Bone marrow smear:
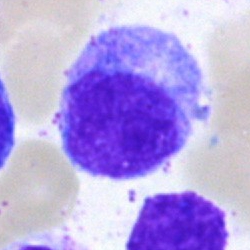 Q: Which cell type is shown here?
A: This is a myelocyte.